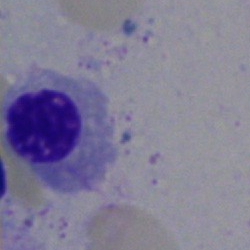

Q: What type of cell is this?
A: A nucleated red blood cell.